Bone marrow aspirate smear.
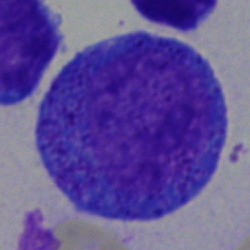

Specimen: bone marrow smear.
Cell: promyelocyte.
Lineage: myeloid.